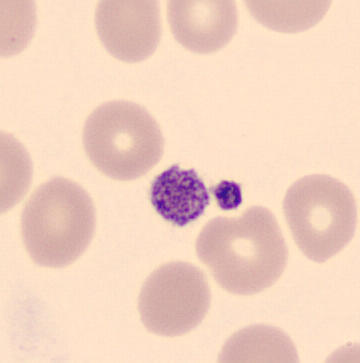

Peripheral blood film. Thrombocyte.